Bone marrow smear.
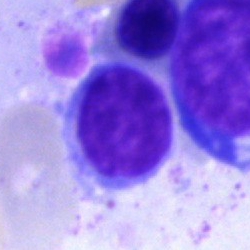
Morphology — lymphocyte.